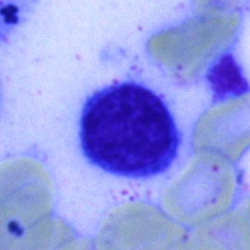 Morphological class = lymphocyte.